Bone marrow aspirate smear
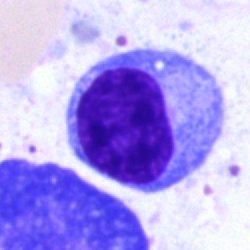
Morphological class = lymphocyte.